Bone marrow aspirate smear: 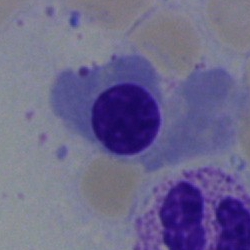

Morphological class — nucleated red blood cell.